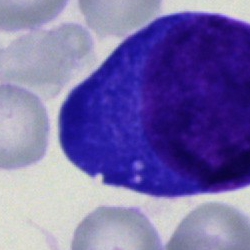Showing a plasmacyte.